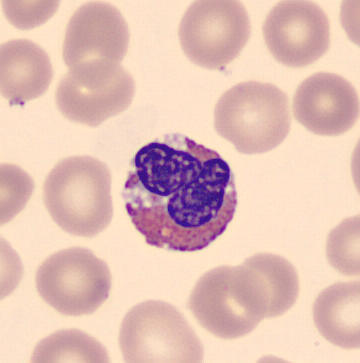

Cell type: eosinophil.

Preparation: Peripheral blood smear · CellaVision DM96 digital cell image.